Bone marrow aspirate smear. 250×250 px. May-Grünwald-Giemsa/Pappenheim stain
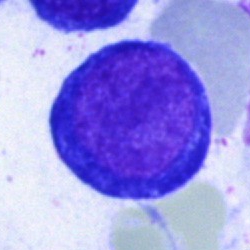
Proerythroblast.